Bone marrow aspirate smear. Cell of interest centered in the field.
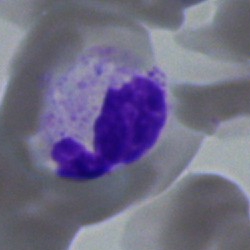 Specimen: bone marrow smear.
Morphological class: polymorphonuclear neutrophil.